Bone marrow aspirate smear; 250×250 — 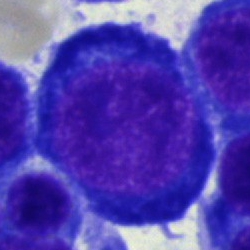 {"cell_type": "proerythroblast"}